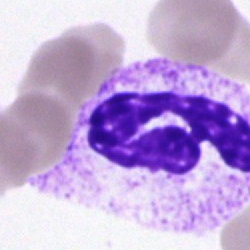 Cell type — segmented neutrophil.